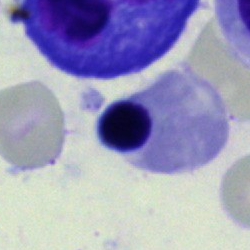

Morphology consistent with a normoblast.